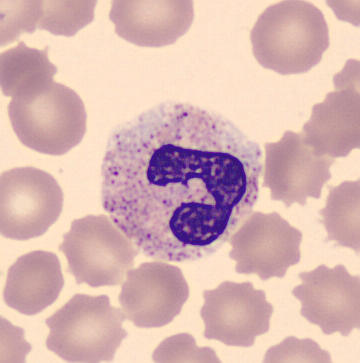
Acquisition: 360 by 363 pixels; peripheral blood smear. Neutrophil (segmented).